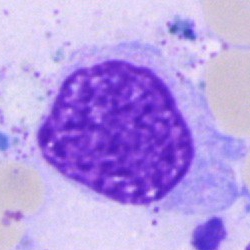
Morphology consistent with an artefact.